Brightfield microscopy, 40× oil immersion. Bone marrow aspirate smear
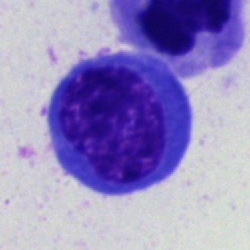
Q: What is shown here?
A: A nucleated red cell.